Romanowsky stain; peripheral blood film — 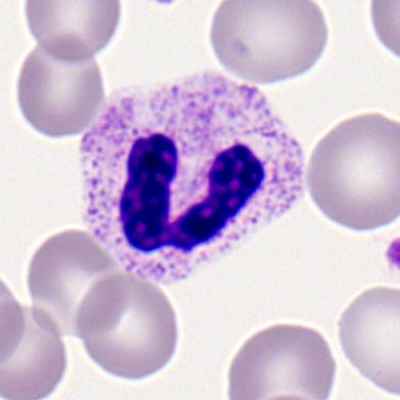
Cell at the center identified as a neutrophil (segmented).